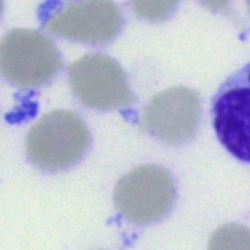An artefact on a bone marrow smear.